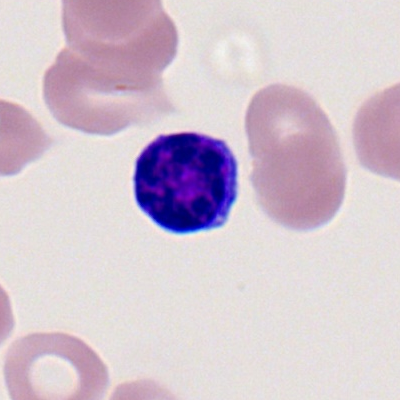{"cell_type": "typical lymphocyte", "lineage": "lymphoid"}